Bone marrow smear
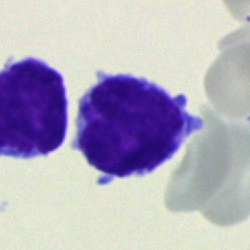Morphology consistent with a lymphocyte.